Peripheral blood smear; single-cell crop.
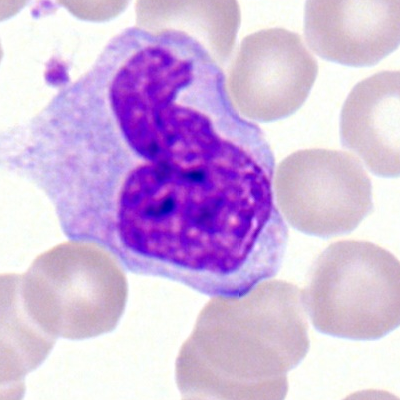Showing a monocyte.